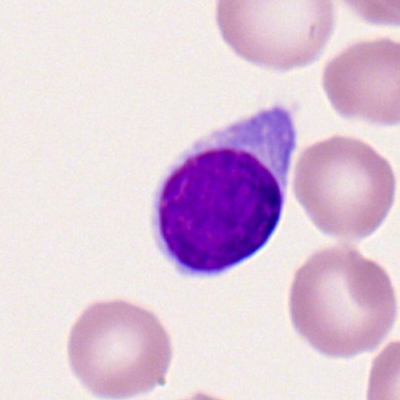

Specimen: peripheral blood film.
Morphological class: lymphocyte.
Lineage: lymphoid.